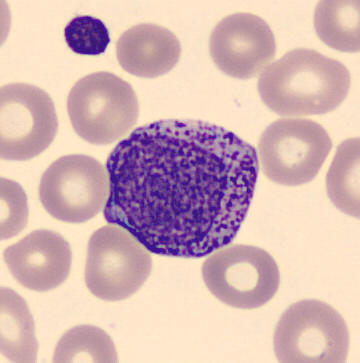

Specimen: peripheral blood smear.
Morphological class: promyelocyte.